Bone marrow smear.
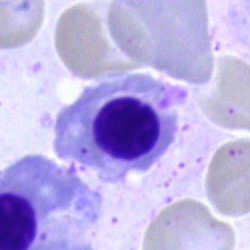 Normoblast.